Bone marrow smear. Field centered on one cell: 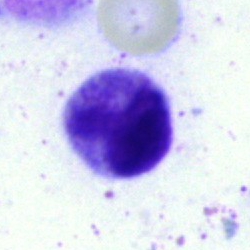

Classification — myelocyte.